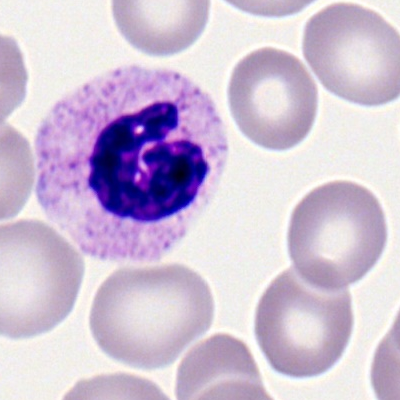Q: Identify the cell.
A: Polymorphonuclear neutrophil.